Bone marrow aspirate smear.
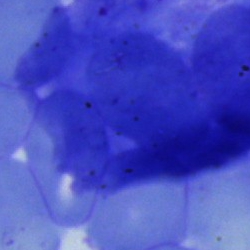The cell type is unidentifiable cell.